Bone marrow aspirate smear: 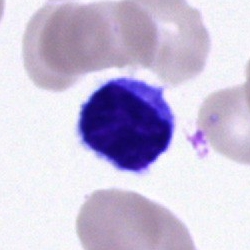
Specimen: bone marrow aspirate smear.
Cell: lymphocyte.
Lineage: lymphoid.